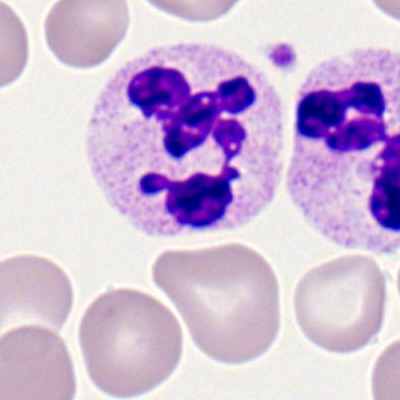

Single-cell crop from a peripheral blood smear: neutrophil (segmented).